MGG-stained; brightfield microscopy, 40× oil immersion; bone marrow smear.
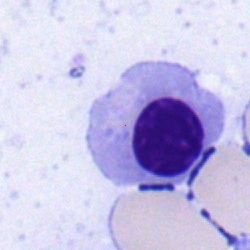The morphological class is nucleated red cell.